May-Grünwald-Giemsa/Pappenheim stain; 40× objective, oil immersion; bone marrow aspirate smear: 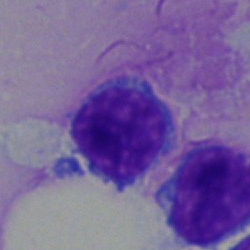

Q: What is shown here?
A: Lymphocyte.